Bone marrow smear · 250 by 250 pixels.
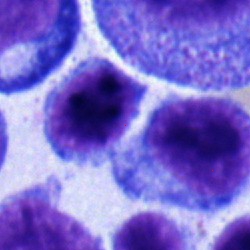 Showing a lymphocyte.